Bone marrow aspirate smear. 40× objective, oil immersion: 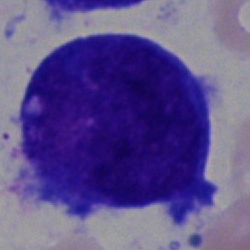

A blast.